Bone marrow aspirate smear; May-Grünwald-Giemsa stain; brightfield microscopy, 40× oil immersion:
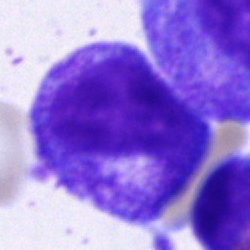 Specimen: bone marrow smear.
Classification: promyelocyte.